Bone marrow aspirate smear · MGG-stained · 250×250 — 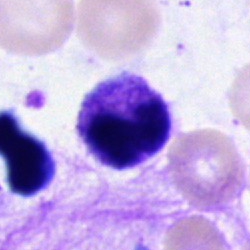 Impression — polymorphonuclear neutrophil.